Bone marrow aspirate smear. Cropped around one cell: 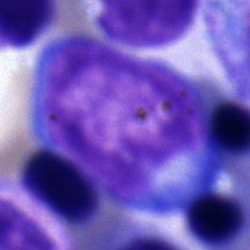

Morphological class = blast.